Cell of interest centered in the field · bone marrow smear:
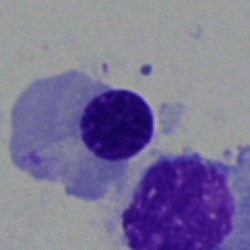
Normoblast.